Bone marrow aspirate smear · 250×250 px.
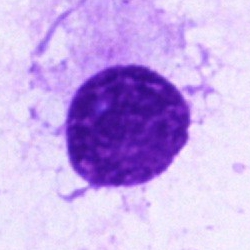 Showing an artefact.